Bone marrow aspirate smear:
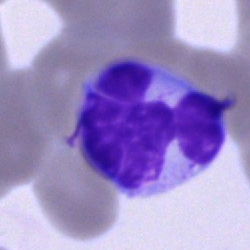Morphological class: monocyte.